Bone marrow smear
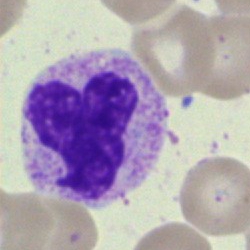This is a neutrophil (segmented).